Bone marrow smear · image size 250×250:
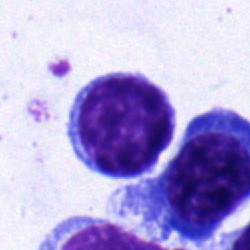 Q: Which cell type is shown here?
A: It is a lymphocyte.